Bone marrow smear.
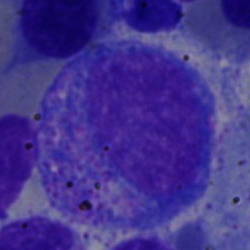
Cell type: promyelocyte.